Bone marrow smear. May-Grünwald-Giemsa stain: 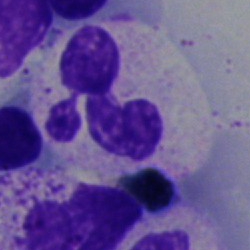 Specimen: bone marrow smear.
Cell type: polymorphonuclear neutrophil.
Lineage: myeloid.